Bone marrow smear · single-cell crop.
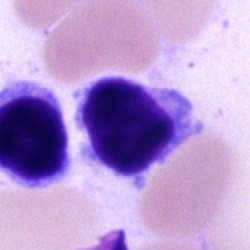
The morphological class is lymphocyte.